Bone marrow aspirate smear · brightfield, 40× oil-immersion objective: 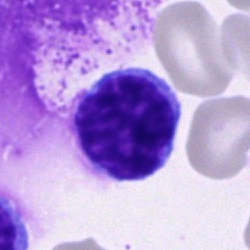 Q: Which cell type is shown here?
A: This is a lymphocyte.